250 by 250 pixels. Single-cell crop. Bone marrow aspirate smear
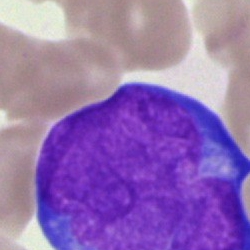Cell — pronormoblast.